250 by 250 pixels · bone marrow aspirate smear · Pappenheim-stained: 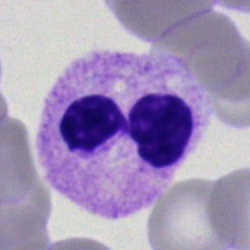

The cell is neutrophil (segmented).